Bone marrow smear · 40× objective, oil immersion: 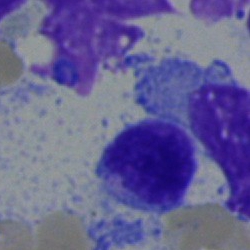

Q: Which cell type is shown here?
A: It is a lymphocyte.